Brightfield, 40× oil-immersion objective · May-Grünwald-Giemsa stain · bone marrow smear:
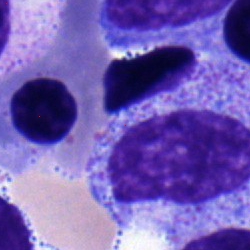A myelocyte.